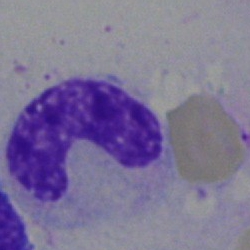
Cell type — band-form neutrophil.